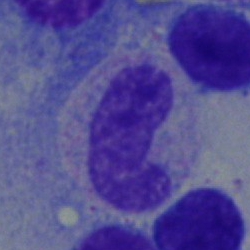

Cell type: band-form neutrophil.